Bone marrow smear — 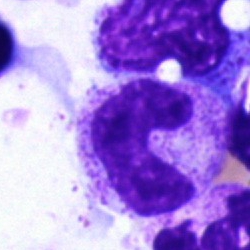
Morphology → neutrophil (band).